250×250 px; MGG-stained; bone marrow smear — 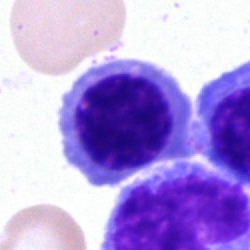

Nucleated red blood cell.